Bone marrow aspirate smear:
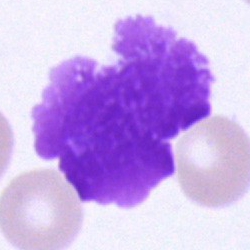 Specimen: bone marrow aspirate smear.
Cell: artefact.